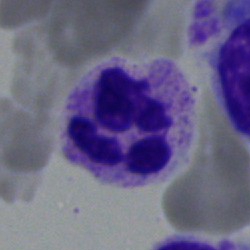

Single-cell crop from a bone marrow smear: neutrophil (segmented).